Single-cell crop. Bone marrow aspirate smear
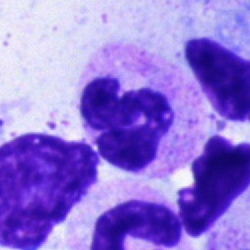
Showing a neutrophil (segmented).